May-Grünwald-Giemsa/Pappenheim stain. Bone marrow aspirate smear:
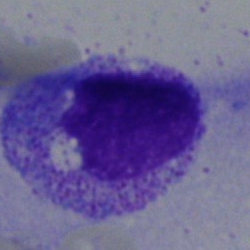 A myelocyte.